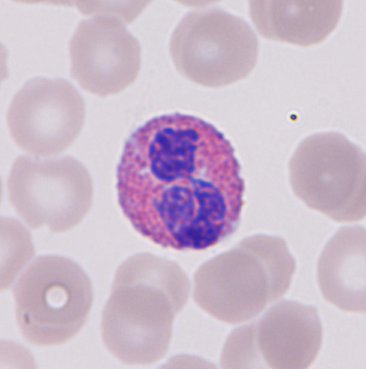 Q: What is shown here?
A: Eosinophil.
Preparation: Peripheral blood smear.